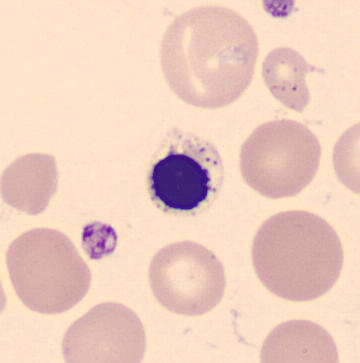

Preparation: Peripheral blood smear.
Q: Identify the cell.
A: It is a nucleated red blood cell.